May-Grünwald-Giemsa/Pappenheim stain. Bone marrow smear — 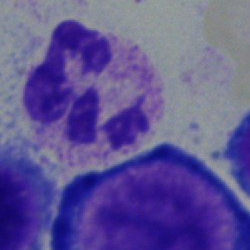
Morphology consistent with a neutrophil (segmented).